250 by 250 pixels; bone marrow aspirate smear; brightfield, 40× oil-immersion objective
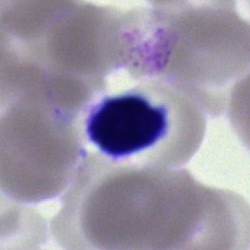 The cell is lymphocyte.